Peripheral blood film
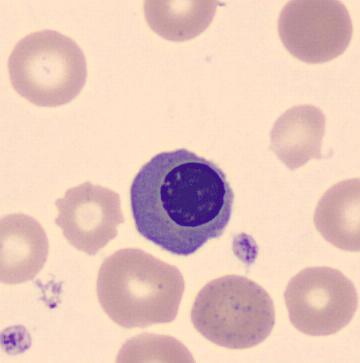

Specimen: peripheral blood smear.
Morphological class: erythroblast.
Lineage: erythroid.